Peripheral blood film. Cropped around one cell
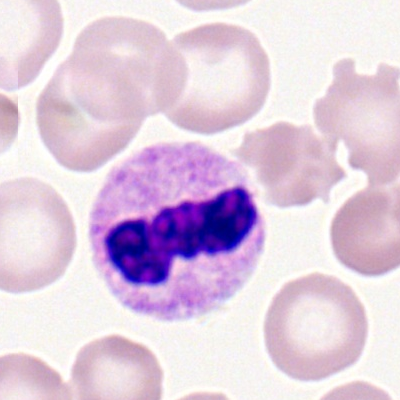Q: What cell is this?
A: Neutrophil (segmented).